Bone marrow smear; cropped around one cell
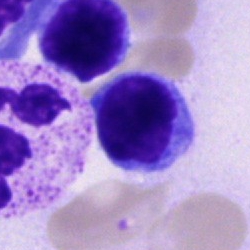 The classification is lymphocyte.